400 by 400 pixels · peripheral blood film: 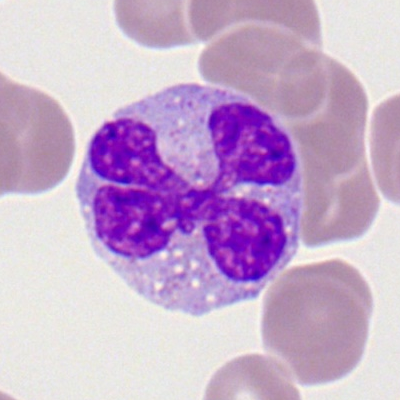The cell shown is a monocyte.